Bone marrow smear:
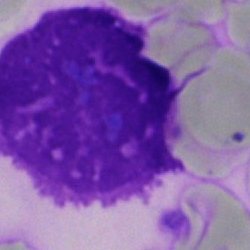Cell at the center identified as an artefact.